Bone marrow smear. MGG-stained: 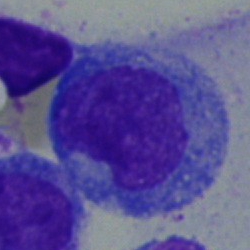{"cell_type": "progranulocyte", "lineage": "myeloid"}